Bone marrow smear; brightfield microscopy, 40× oil immersion; image size 250×250.
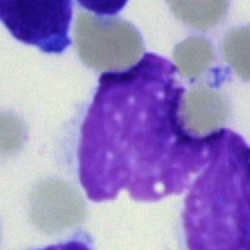
Q: What is shown here?
A: Artefact.